Peripheral blood film.
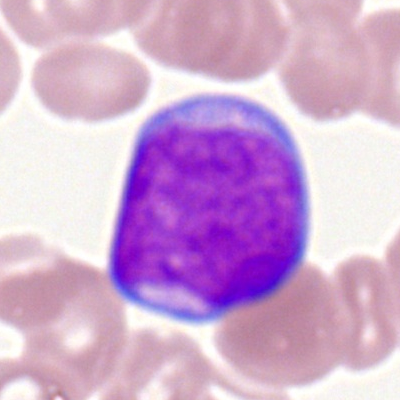

Morphology → myeloid blast.